Bone marrow aspirate smear
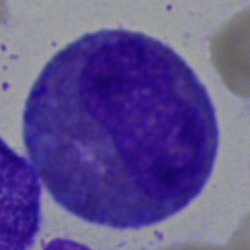

{"cell_type": "eosinophil", "lineage": "myeloid"}